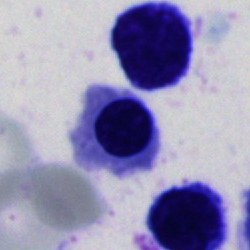 This is a normoblast.